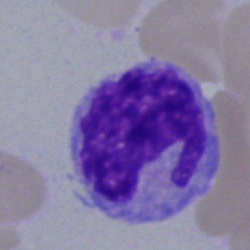

Monocyte.